Bone marrow smear:
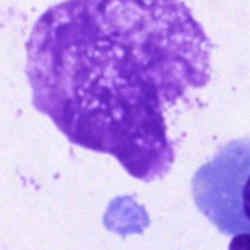

Morphology → artefact.